Bone marrow smear. Brightfield microscopy, 40× oil immersion. Field centered on one cell — 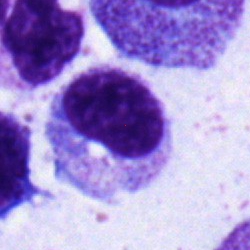

Band neutrophil.